Bone marrow smear.
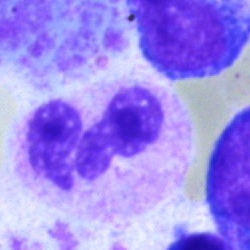 A polymorphonuclear neutrophil.